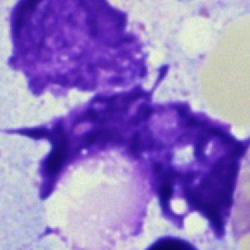 {"cell_type": "artifact"}